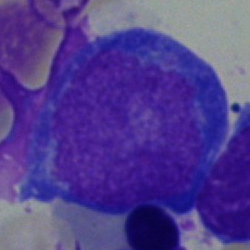 Specimen: bone marrow smear.
Morphological class: proerythroblast.
Lineage: erythroid.